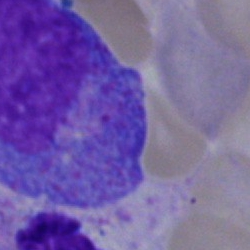 Cell type: unidentifiable cell.